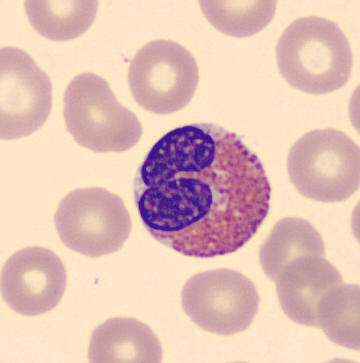 Peripheral blood smear. Morphology — eosinophilic granulocyte.